Bone marrow smear: 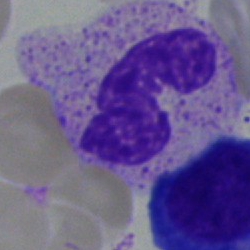 Cell type — stab cell.